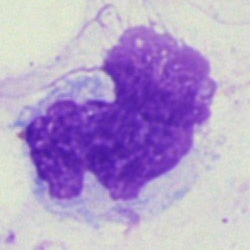
Morphological class = artifact.